250×250 px. Bone marrow aspirate smear. MGG-stained — 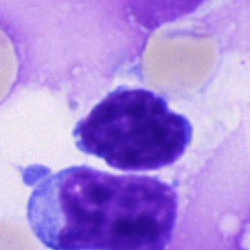

The cell type is lymphocyte.